Bone marrow smear: 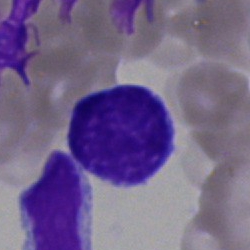Morphology → lymphocyte.